Bone marrow smear
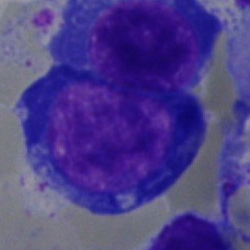
Specimen: bone marrow smear.
Cell type: normoblast.
Lineage: erythroid.